Bone marrow aspirate smear; MGG-stained
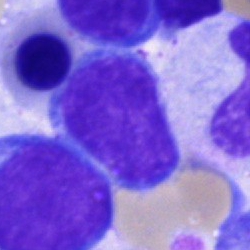

The cell shown is a lymphocyte.